Field centered on one cell. Image size 250×250. Bone marrow smear
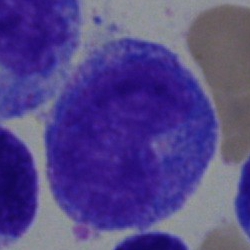

Morphology → progranulocyte.